Bone marrow aspirate smear: 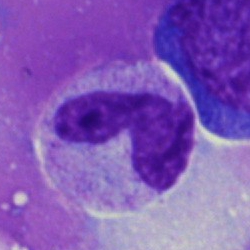Band-form neutrophil.